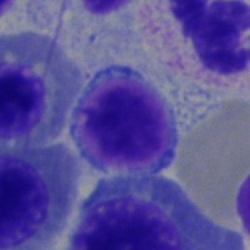 The classification is lymphocyte.